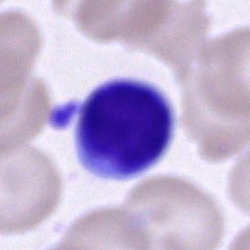Cell = lymphocyte.